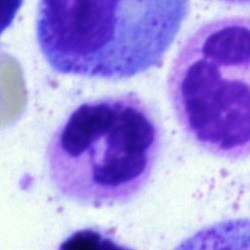

Bone marrow smear showing a segmented neutrophil.